Bone marrow aspirate smear:
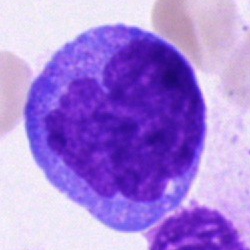Q: What type of cell is this?
A: Monocyte.